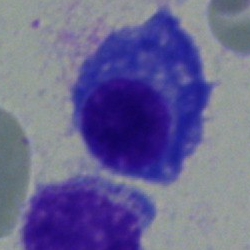Single-cell crop from a bone marrow smear: plasma cell.